Bone marrow aspirate smear:
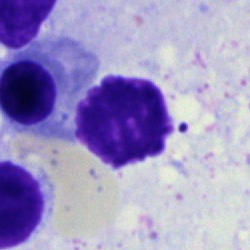 Specimen: bone marrow smear.
Morphological class: artifact.